250×250. Bone marrow aspirate smear.
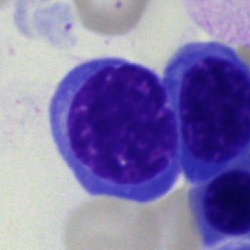
Showing an erythroblast.